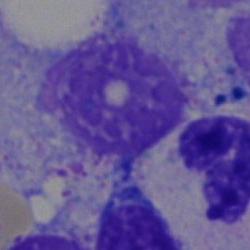Cell type: artifact.